Bone marrow smear:
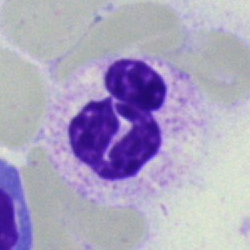

Q: What is shown here?
A: Polymorphonuclear neutrophil.